MGG-stained · cropped around one cell · bone marrow smear — 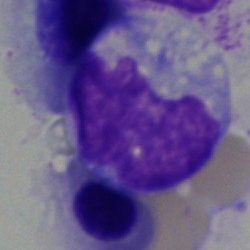
Q: What is shown here?
A: This is an artefact.